Bone marrow smear: 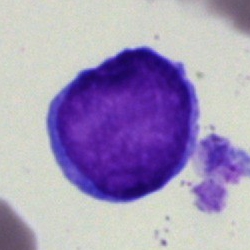
Q: What is the morphological classification of this cell?
A: It is a blast.